Bone marrow aspirate smear · Pappenheim-stained: 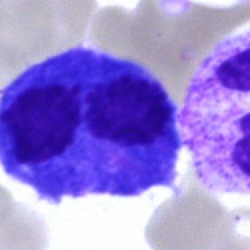Q: What cell is this?
A: A plasmacyte.